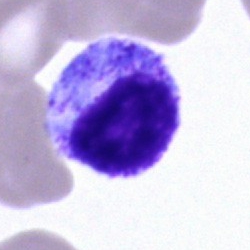
Cell at the center identified as a myelocyte.